250×250; 40× objective, oil immersion; bone marrow aspirate smear
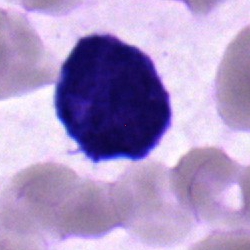 Morphological class = blast cell.